Brightfield microscopy, 40× oil immersion · bone marrow smear: 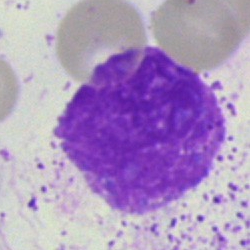Specimen: bone marrow aspirate smear.
Cell type: artefact.